May-Grünwald-Giemsa/Pappenheim stain. Bone marrow smear: 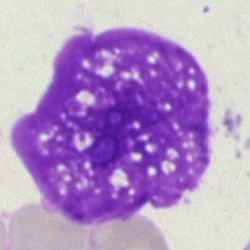{"cell_type": "artefact"}